100× objective, oil immersion. Romanowsky-type stain. Peripheral blood film.
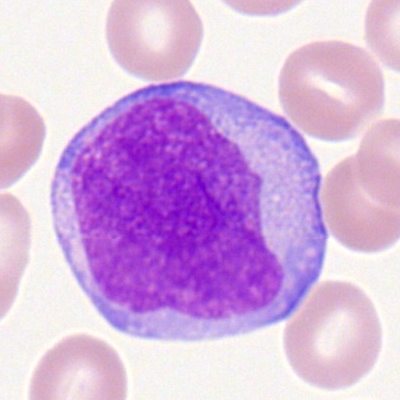 The cell shown is a myeloid blast.